Bone marrow aspirate smear — 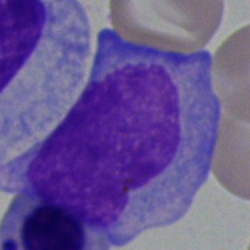

The cell type is monocyte.